Bone marrow aspirate smear; 40× objective, oil immersion; cropped around one cell.
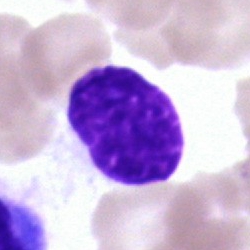 An artifact.